May-Grünwald-Giemsa stain. Bone marrow smear.
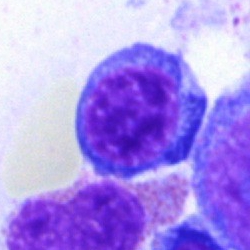
Q: What is shown here?
A: This is a nucleated red blood cell.